Bone marrow smear. Single-cell crop. 250×250 — 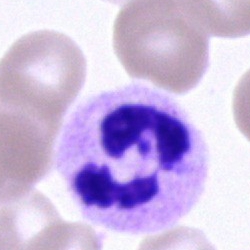Specimen: bone marrow aspirate smear.
Cell: neutrophil (segmented).